Peripheral blood smear:
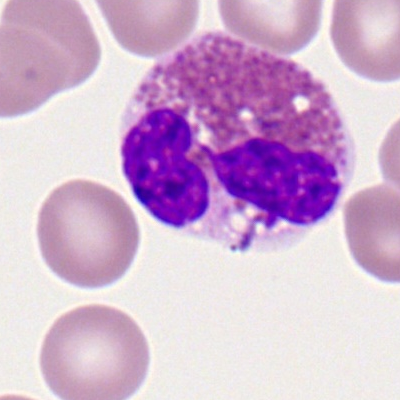

Q: What is the morphological classification of this cell?
A: Eosinophilic granulocyte.